MGG-stained; 40× oil immersion; bone marrow smear — 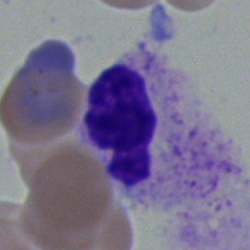

Cell at the center identified as a neutrophil (segmented).